Bone marrow aspirate smear
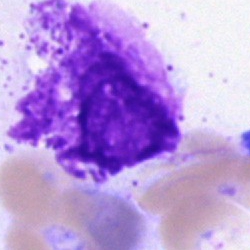

The cell shown is an artefact.